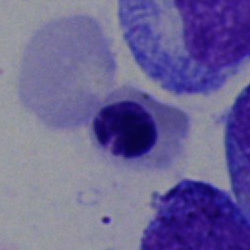Bone marrow aspirate smear, cell at the center — nucleated red blood cell.